Peripheral blood film — 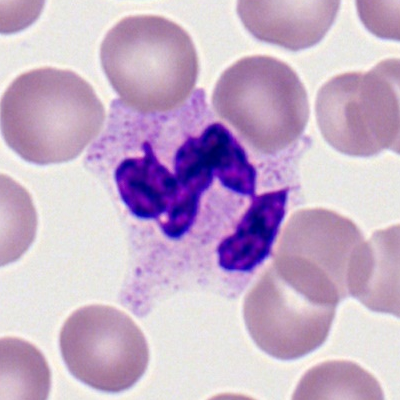
The morphological class is polymorphonuclear neutrophil.